Pappenheim-stained; bone marrow smear; single-cell crop
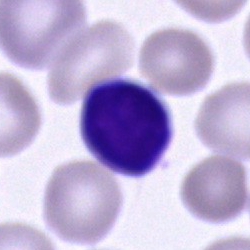 Morphology consistent with a lymphocyte.